Bone marrow smear · MGG-stained · cropped around one cell:
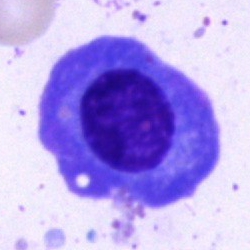Morphology → plasmacyte.